Cropped around one cell; peripheral blood film
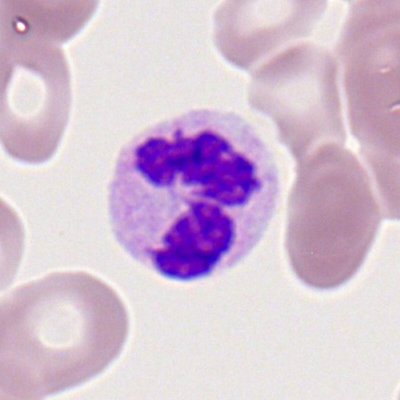
Polymorphonuclear neutrophil.